Bone marrow aspirate smear: 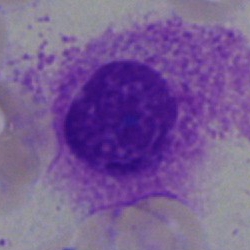An artefact.